Cell of interest centered in the field. Bone marrow aspirate smear. Image size 250×250
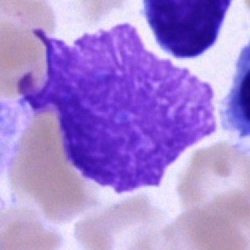 Cell at the center identified as an artifact.